Bone marrow smear.
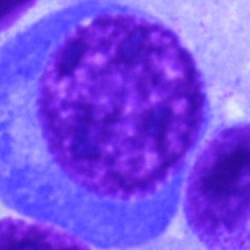
Specimen: bone marrow smear.
Morphological class: plasmacyte.